250×250 px; bone marrow smear: 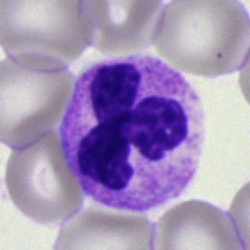
Impression — polymorphonuclear neutrophil.